250 by 250 pixels; bone marrow smear
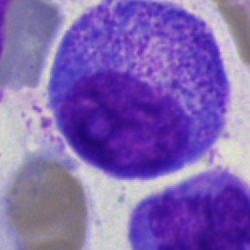
Classification = promyelocyte.